250×250 px. 40× objective, oil immersion. Bone marrow aspirate smear:
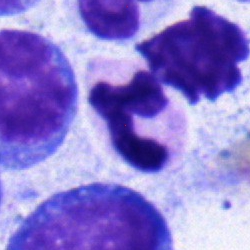

Morphological class = polymorphonuclear neutrophil.